May-Grünwald-Giemsa-stained; peripheral blood smear:
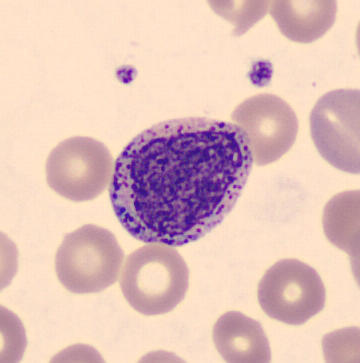 Morphology — myelocyte.